250 by 250 pixels; bone marrow aspirate smear; brightfield microscopy, 40× oil immersion: 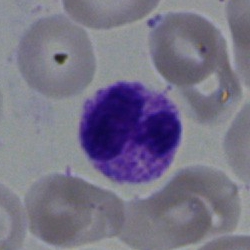 The cell shown is a segmented neutrophil.